Bone marrow aspirate smear. Field centered on one cell. MGG-stained:
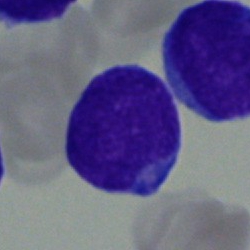The cell shown is a blast.